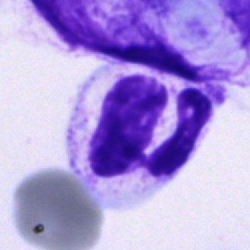

A polymorphonuclear neutrophil.